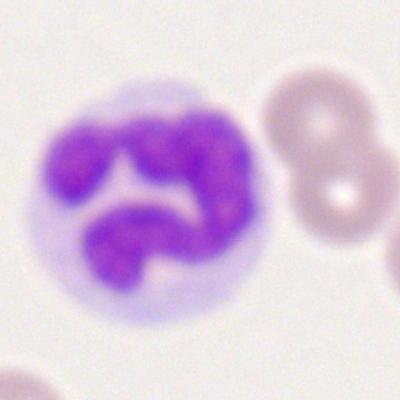Cell = monocyte.